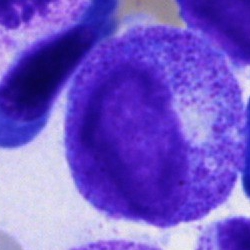Q: Identify the cell.
A: A promyelocyte.